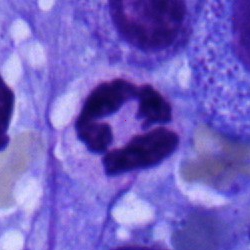 Morphology → polymorphonuclear neutrophil.